Bone marrow smear. Single-cell crop:
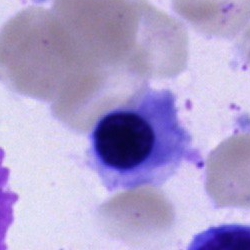

The cell type is normoblast.